Bone marrow smear:
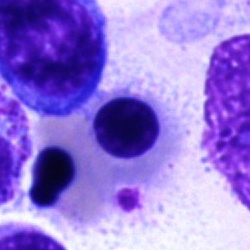{"cell_type": "nucleated red cell"}